Bone marrow aspirate smear.
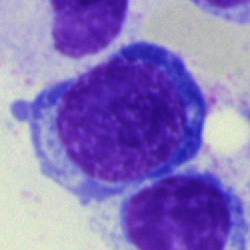

Morphological class = erythroblast.